Bone marrow aspirate smear. Single-cell crop: 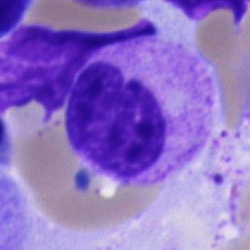Morphology → polymorphonuclear neutrophil.